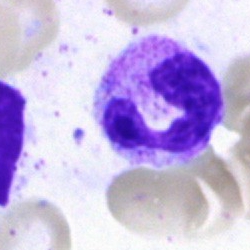 Cell — neutrophil (segmented).